Bone marrow smear
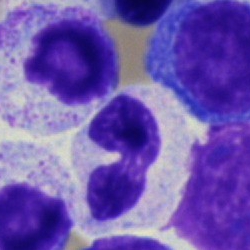 A stab cell.